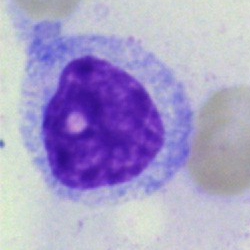Morphological class: monocyte.